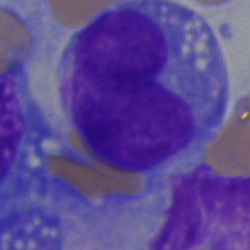 Specimen: bone marrow smear.
Cell type: blast.